Bone marrow smear
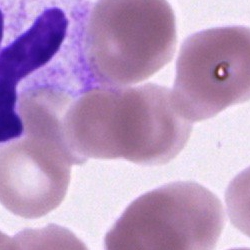Q: What is shown here?
A: Segmented neutrophil.